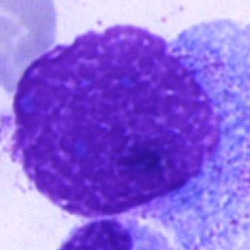
Specimen: bone marrow smear.
Morphological class: artifact.